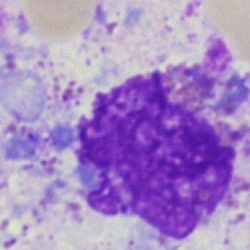Single-cell crop from a bone marrow smear: artifact.